Bone marrow smear.
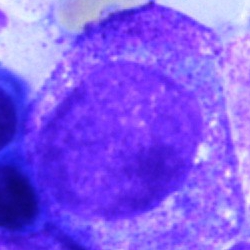 This is a myelocyte.